Bone marrow smear: 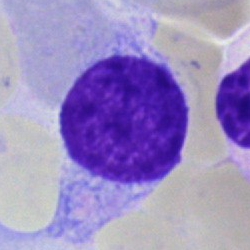

Morphological class — lymphocyte.